Bone marrow aspirate smear. 40× objective, oil immersion
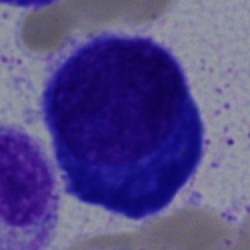 Plasma cell.